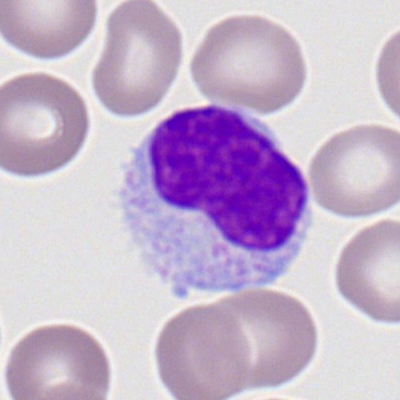
Peripheral blood film, cell at the center — lymphocyte.